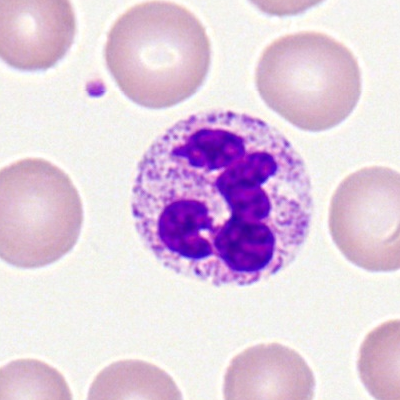A polymorphonuclear neutrophil.